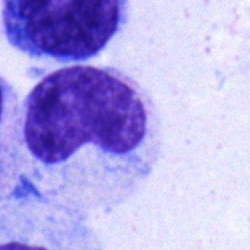 Classification = metamyelocyte.